Peripheral blood film: 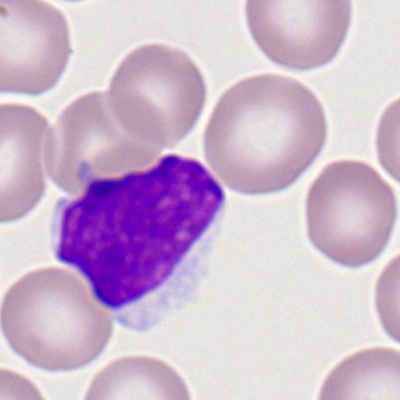
Classification: typical lymphocyte.